Brightfield, 40× oil-immersion objective; bone marrow smear.
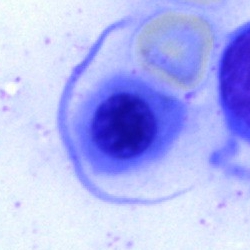Morphological class — nucleated red blood cell.